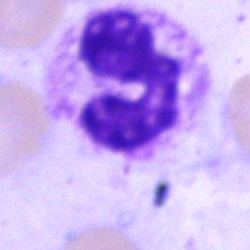

Q: Which cell type is shown here?
A: It is a polymorphonuclear neutrophil.